250×250 · MGG-stained · bone marrow smear:
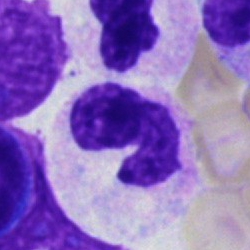

Specimen: bone marrow aspirate smear.
Morphological class: polymorphonuclear neutrophil.
Lineage: myeloid.